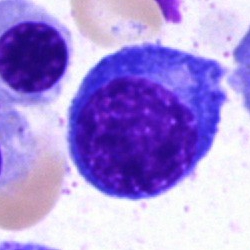

Q: Which cell type is shown here?
A: Normoblast.